Peripheral blood film — 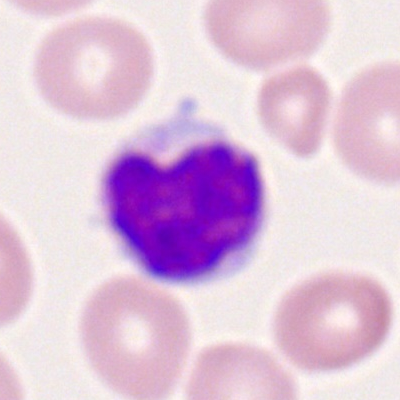Morphology → lymphocyte.